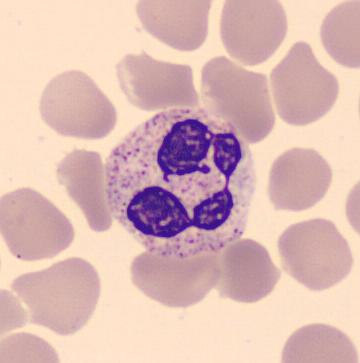

Preparation: CellaVision DM96 digital cell image · peripheral blood film.

Impression — neutrophil (segmented).